Bone marrow smear; 40× objective, oil immersion:
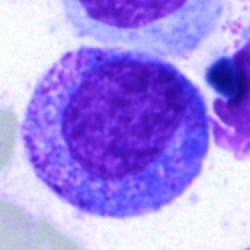
{"cell_type": "promyelocyte", "lineage": "myeloid"}